Image size 360×363; peripheral blood smear; May-Grünwald-Giemsa-stained: 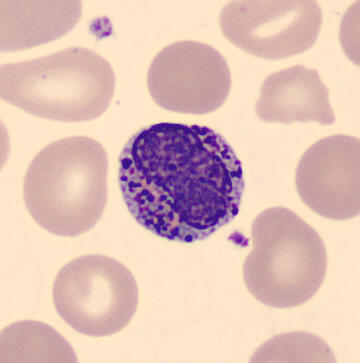
{"cell_type": "basophil", "lineage": "myeloid"}